Bone marrow aspirate smear:
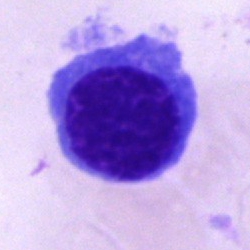 Showing a nucleated red blood cell.